Bone marrow smear:
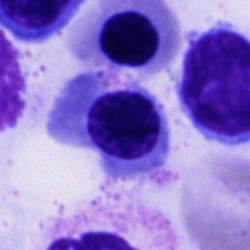

Q: What cell is this?
A: Normoblast.